400 by 400 pixels; Romanowsky-stained; peripheral blood film:
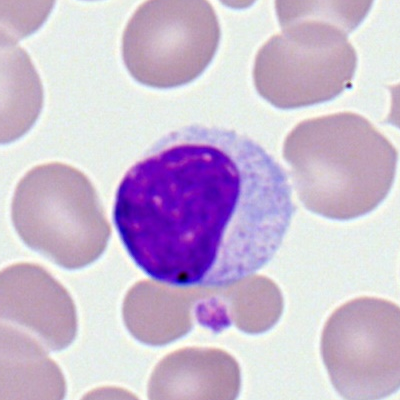 The cell shown is a lymphocyte.